May-Grünwald-Giemsa stain. Bone marrow smear. 40× objective, oil immersion:
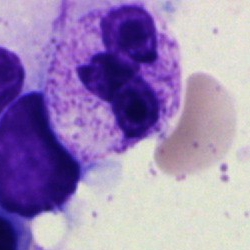

Specimen: bone marrow aspirate smear.
Cell type: polymorphonuclear neutrophil.
Lineage: myeloid.